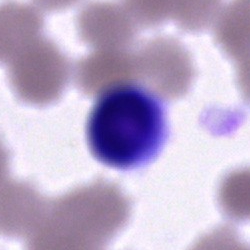{"cell_type": "artefact"}